Bone marrow smear; cropped around one cell
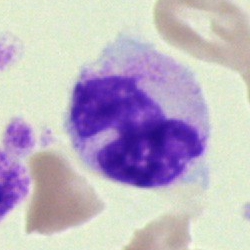 Morphology consistent with a polymorphonuclear neutrophil.